Bone marrow smear: 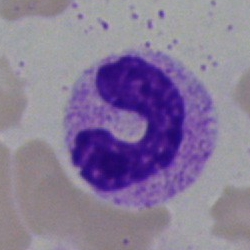
Specimen: bone marrow smear.
Morphological class: segmented neutrophil.
Lineage: myeloid.